250×250 px. Bone marrow smear
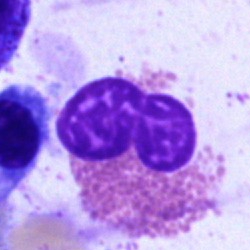The cell is eosinophilic granulocyte.